Bone marrow aspirate smear — 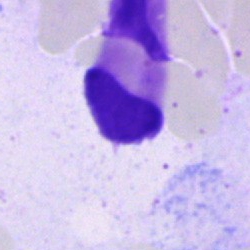Q: What is shown here?
A: It is an artifact.